Bone marrow smear: 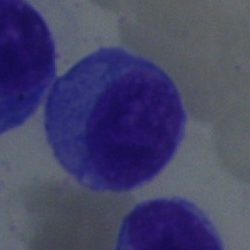
Specimen: bone marrow aspirate smear.
Classification: plasmacyte.